Bone marrow aspirate smear; 250 by 250 pixels; brightfield microscopy, 40× oil immersion.
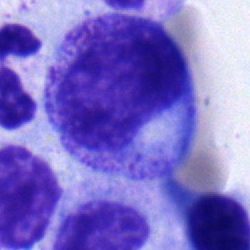

Morphology consistent with a myelocyte.